Peripheral blood film — 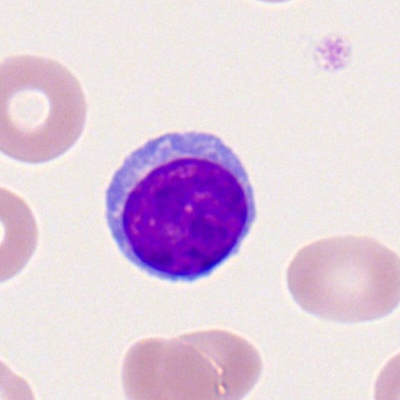 Morphological class = lymphocyte.